Bone marrow aspirate smear.
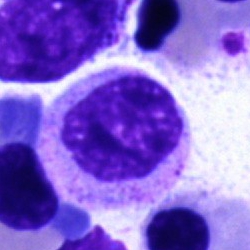
The cell shown is a myelocyte.